Bone marrow smear
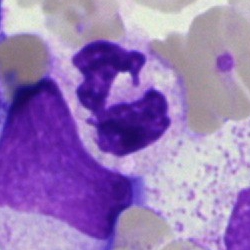
Morphology consistent with a polymorphonuclear neutrophil.